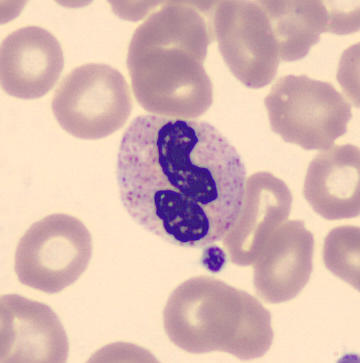Single-cell crop · automated cell imaging (CellaVision DM96). Specimen: peripheral blood film.
Cell: polymorphonuclear neutrophil.